Bone marrow smear
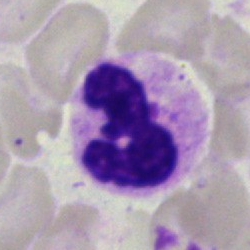{"cell_type": "segmented neutrophil"}